Bone marrow smear; field centered on one cell — 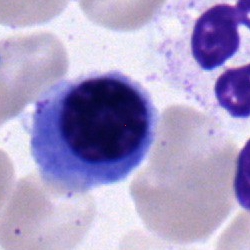
Normoblast.